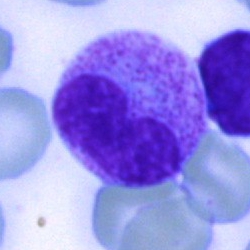

Specimen: bone marrow smear.
Morphological class: neutrophil (band).
Lineage: myeloid.